May-Grünwald-Giemsa stain. Bone marrow smear. 250 by 250 pixels: 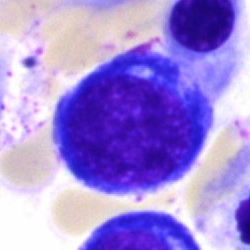
Q: Which cell type is shown here?
A: A nucleated red blood cell.